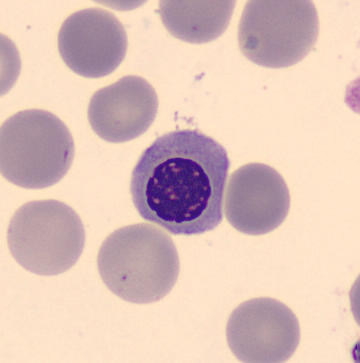The cell shown is an erythroblast.